Cell of interest centered in the field; bone marrow aspirate smear — 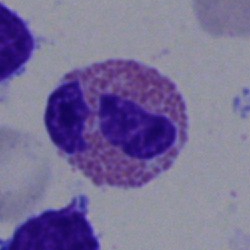Q: What cell is this?
A: An eosinophil.